Bone marrow aspirate smear
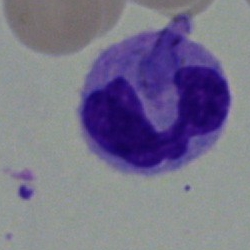

Q: What type of cell is this?
A: It is a monocyte.